Bone marrow aspirate smear — 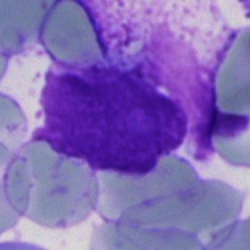 Morphology consistent with an artefact.